250×250 px · cell of interest centered in the field · bone marrow smear: 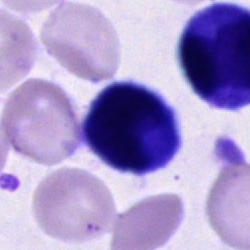

{"cell_type": "unidentifiable cell"}